Brightfield, 40× oil-immersion objective; bone marrow smear.
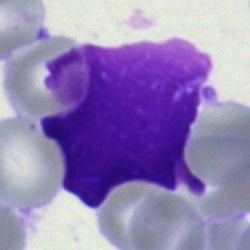Morphology — artefact.